Bone marrow smear. Image size 250×250. Cropped around one cell: 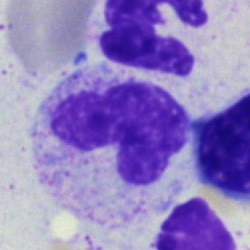 A band-form neutrophil.